Bone marrow smear. Brightfield microscopy, 40× oil immersion.
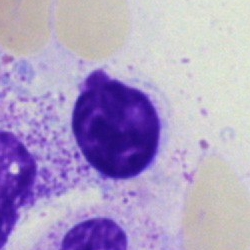 Specimen: bone marrow aspirate smear.
Cell type: artifact.